Bone marrow aspirate smear.
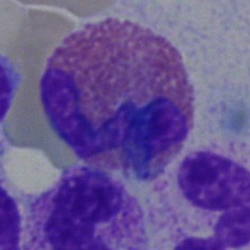 Morphology consistent with an eosinophilic granulocyte.